Bone marrow aspirate smear
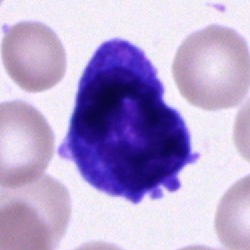
Q: What cell is this?
A: It is an unidentifiable cell.